Bone marrow smear; 40× oil immersion:
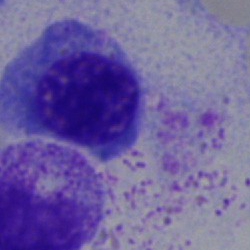 Nucleated red cell.